Bone marrow smear:
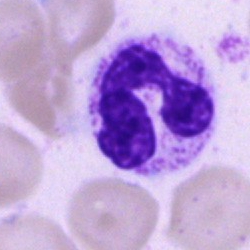
{"cell_type": "polymorphonuclear neutrophil"}